40× objective, oil immersion · bone marrow smear
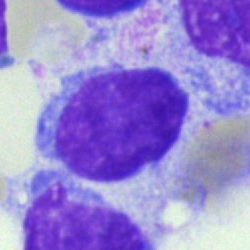

Morphological class = blast.